Bone marrow smear
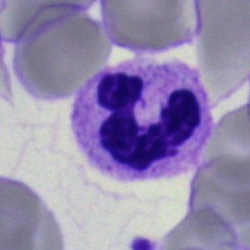This is a segmented neutrophil.